Bone marrow aspirate smear · brightfield microscopy, 40× oil immersion · MGG-stained — 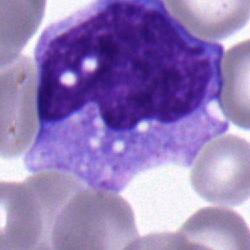
Q: What type of cell is this?
A: Monocyte.